Imaged on a CellaVision DM96 analyser · peripheral blood film · 360×363 — 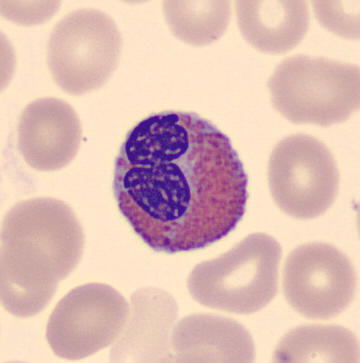
Morphology → eosinophil.